May-Grünwald-Giemsa stain · bone marrow aspirate smear — 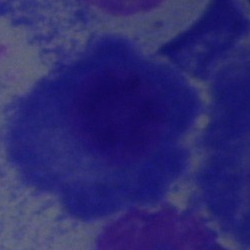
{"cell_type": "plasma cell"}